May-Grünwald-Giemsa stain · bone marrow aspirate smear.
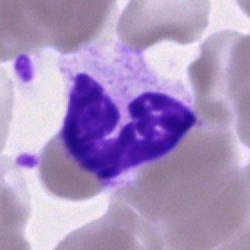
Morphology — segmented neutrophil.